40× oil immersion · bone marrow aspirate smear · cropped around one cell
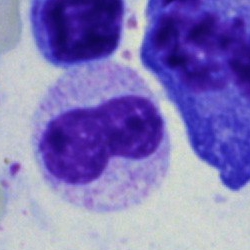

Impression — band neutrophil.